Image size 250×250 · bone marrow aspirate smear.
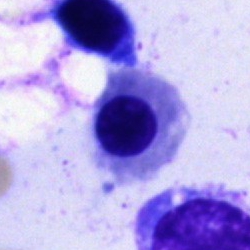

Specimen: bone marrow aspirate smear.
Morphological class: nucleated red blood cell.